Bone marrow smear.
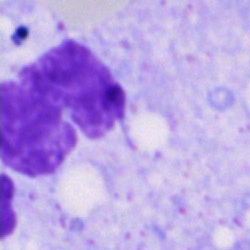
Showing an artefact.